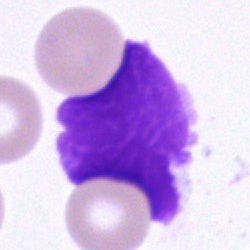{"cell_type": "artefact"}